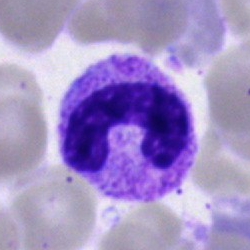

Bone marrow smear showing a stab cell.